May-Grünwald-Giemsa/Pappenheim stain. Bone marrow smear.
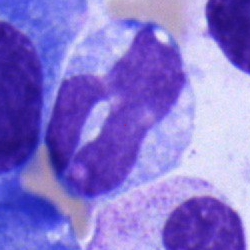 Specimen: bone marrow aspirate smear.
Cell: monocyte.
Lineage: myeloid.